40× objective, oil immersion · 250×250 · bone marrow smear: 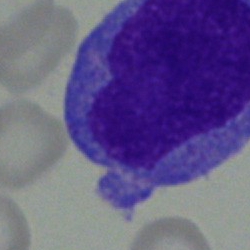 {"cell_type": "blast"}